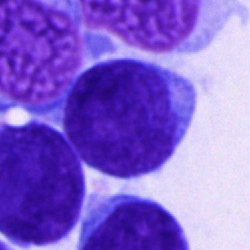 Q: What is the morphological classification of this cell?
A: This is a blast cell.